250×250 px. Bone marrow smear:
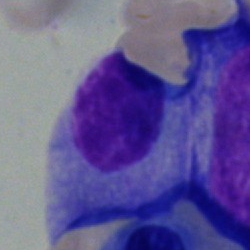 Morphological class: plasma cell.